Single-cell crop. Bone marrow smear. Brightfield, 40× oil-immersion objective.
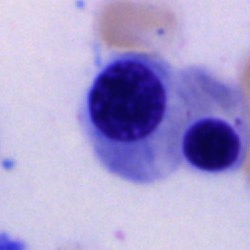

Q: Which cell type is shown here?
A: An erythroblast.